Bone marrow smear.
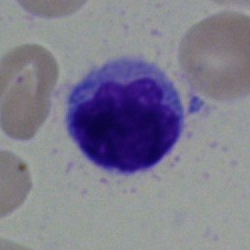

Q: What cell is this?
A: A lymphocyte.